Bone marrow aspirate smear:
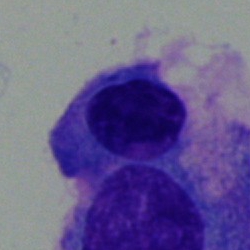
A plasmacyte.